Bone marrow smear:
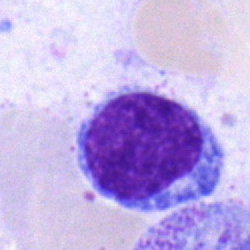

The cell is lymphocyte.